Peripheral blood film:
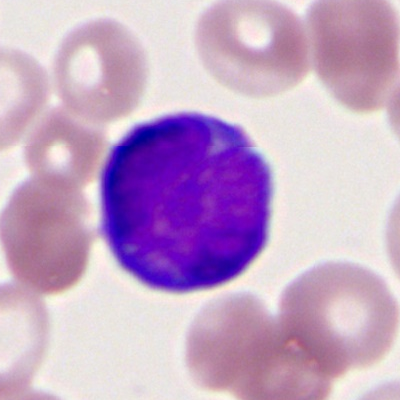
A myeloblast.